250×250; bone marrow smear — 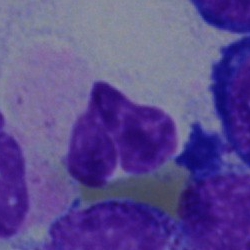Q: Identify the cell.
A: It is a segmented neutrophil.